Bone marrow smear; 250×250; cell of interest centered in the field — 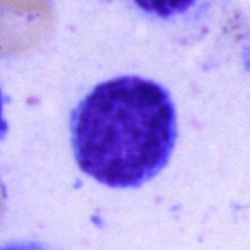

Specimen: bone marrow smear.
Classification: lymphocyte.
Lineage: lymphoid.